Bone marrow aspirate smear.
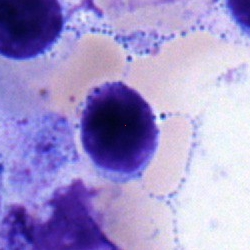Specimen: bone marrow smear.
Cell type: lymphocyte.
Lineage: lymphoid.